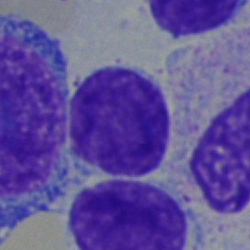 Impression → lymphocyte.